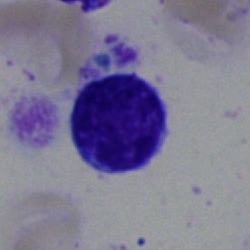Classification = lymphocyte.